Bone marrow aspirate smear:
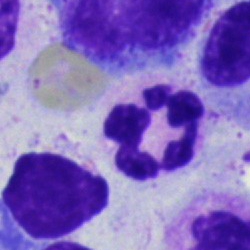 The cell type is neutrophil (segmented).